Bone marrow aspirate smear; cropped around one cell
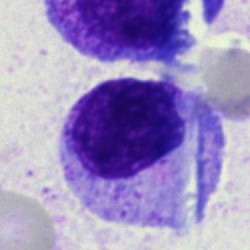The classification is myelocyte.